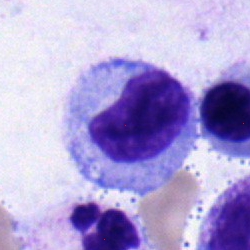 Bone marrow smear showing a myelocyte.